Bone marrow aspirate smear: 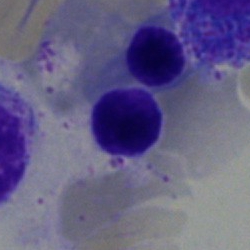 Q: What is shown here?
A: This is a lymphocyte.